Bone marrow smear — 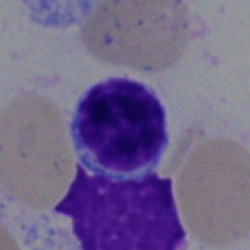Specimen: bone marrow aspirate smear.
Cell: lymphocyte.